Bone marrow aspirate smear:
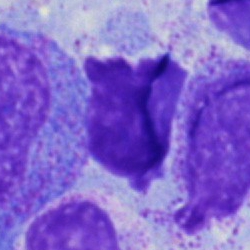Q: What is shown here?
A: Artifact.